Bone marrow smear
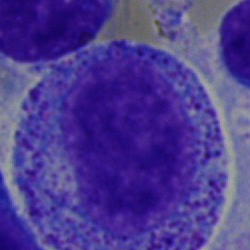Cell at the center identified as a progranulocyte.